Bone marrow smear · May-Grünwald-Giemsa/Pappenheim stain: 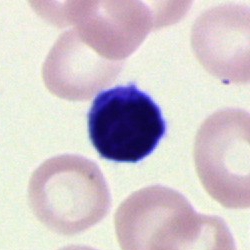 Q: What is shown here?
A: An artefact.